Bone marrow aspirate smear
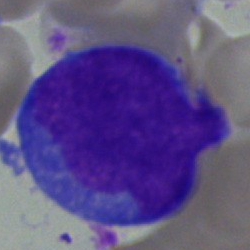Classification = blast.